250×250. Bone marrow smear: 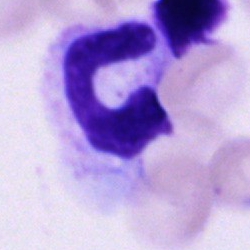This is a segmented neutrophil.